250×250; bone marrow aspirate smear.
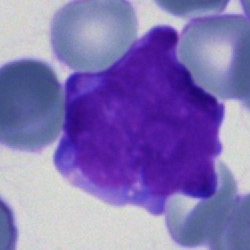 Blast.